Bone marrow smear.
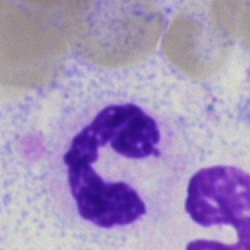Q: Which cell type is shown here?
A: A polymorphonuclear neutrophil.